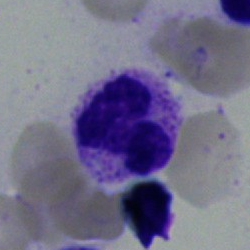

Q: Which cell type is shown here?
A: Neutrophil (segmented).